Bone marrow smear
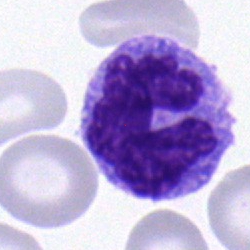
Q: What is the morphological classification of this cell?
A: Monocyte.